250×250; bone marrow smear; 40× objective, oil immersion.
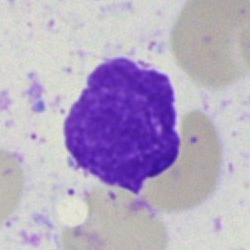
Showing an artefact.